Bone marrow smear — 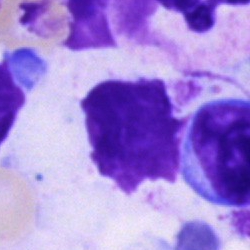 Classification = artifact.